Bone marrow smear. 250 by 250 pixels:
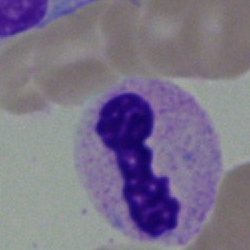

Impression — segmented neutrophil.